Bone marrow smear; 40× oil immersion:
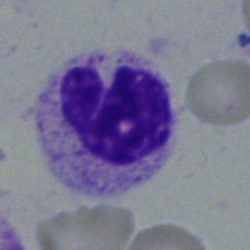

Classification = band neutrophil.